100× oil immersion; peripheral blood smear — 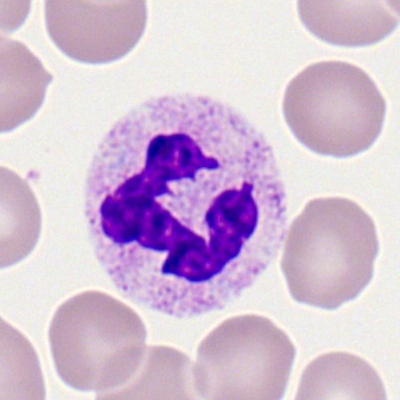
Q: Identify the cell.
A: This is a neutrophil (segmented).